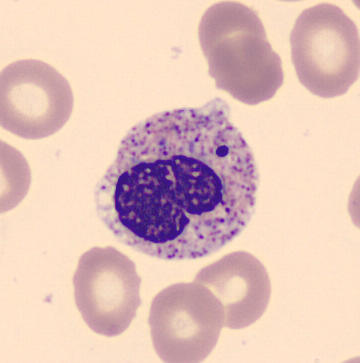
Specimen: peripheral blood smear.
Cell: metamyelocyte.
Lineage: myeloid.

Preparation: CellaVision DM96 digital cell image.